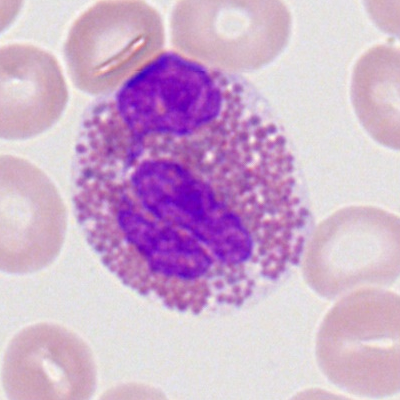
Impression → eosinophil.